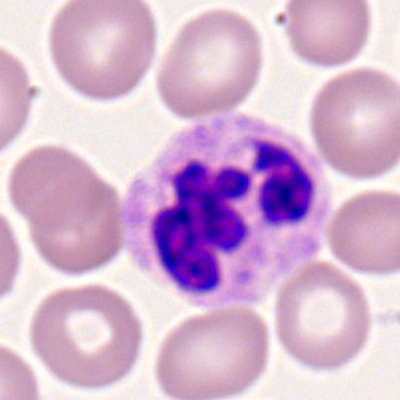
Morphology — polymorphonuclear neutrophil.